Pappenheim-stained · 250 by 250 pixels · bone marrow smear:
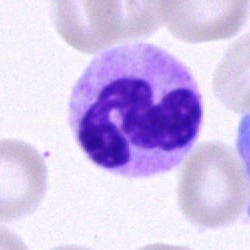Cell at the center identified as a polymorphonuclear neutrophil.